Bone marrow smear · brightfield, 40× oil-immersion objective
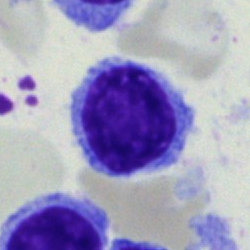This is a lymphocyte.